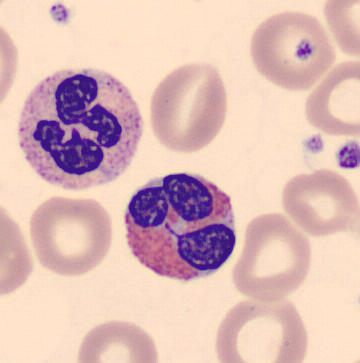 Eosinophilic granulocyte.

Preparation: Peripheral blood film.